Bone marrow smear: 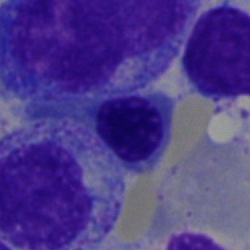
Cell — nucleated red blood cell.